Bone marrow aspirate smear: 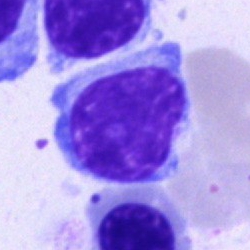

The cell shown is a lymphocyte.